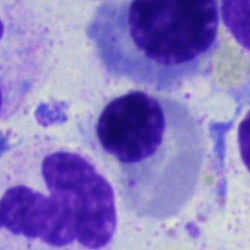

An erythroblast.